Bone marrow aspirate smear
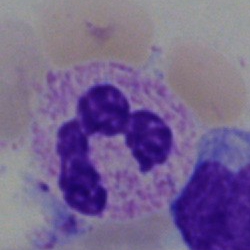A polymorphonuclear neutrophil.